Bone marrow aspirate smear — 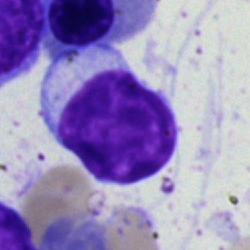 Specimen: bone marrow aspirate smear.
Morphological class: lymphocyte.
Lineage: lymphoid.